Brightfield microscopy, 40× oil immersion · bone marrow smear · 250×250 px:
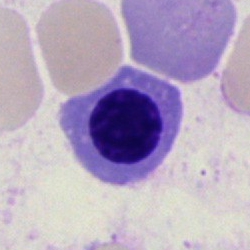Nucleated red cell.